Field centered on one cell. Bone marrow aspirate smear. Brightfield, 40× oil-immersion objective: 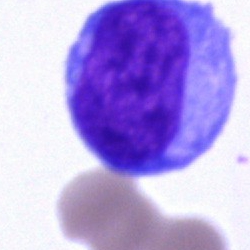 The classification is blast.